Bone marrow aspirate smear; 250×250; 40× oil immersion — 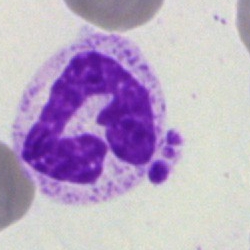
Morphology consistent with a neutrophil (segmented).